Bone marrow smear · 40× oil immersion:
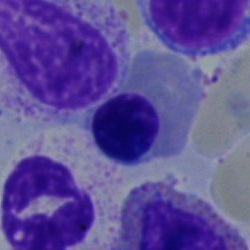
Q: What cell is this?
A: It is a nucleated red cell.